Bone marrow aspirate smear: 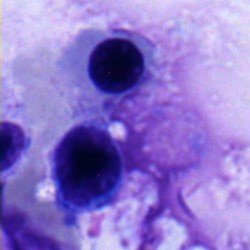
Morphology consistent with a lymphocyte.